MGG-stained. Bone marrow smear:
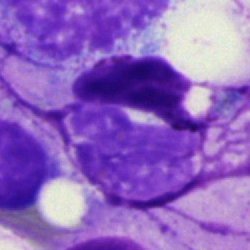 This is an artifact.